MGG-stained. Bone marrow smear
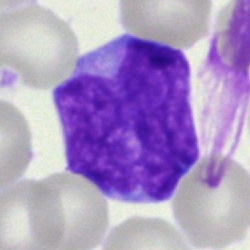
Morphology — blast.